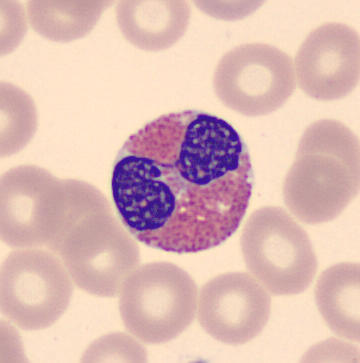

Identified as an eosinophilic granulocyte.

Preparation: 360 by 363 pixels. Peripheral blood film.